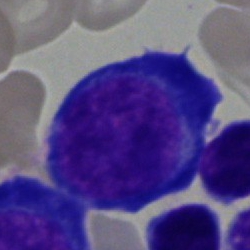 Specimen: bone marrow aspirate smear.
Classification: erythroblast.
Lineage: erythroid.